Bone marrow aspirate smear: 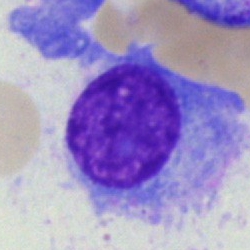 The morphological class is plasma cell.